Bone marrow aspirate smear: 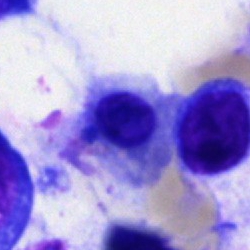

Cell at the center identified as a normoblast.